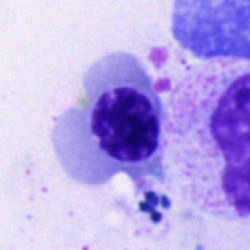 Specimen: bone marrow aspirate smear.
Classification: nucleated red blood cell.